Peripheral blood smear — 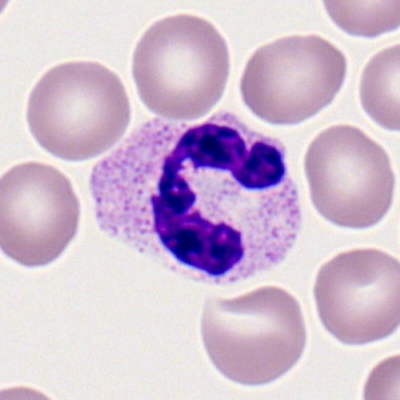The cell is neutrophil (segmented).